Bone marrow aspirate smear — 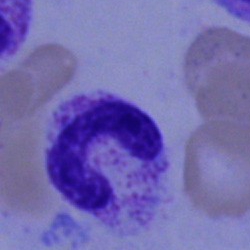
Morphology consistent with a neutrophil (band).